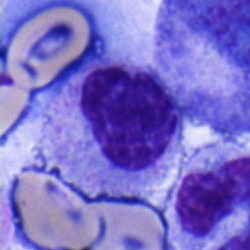Morphology — myelocyte.